Bone marrow smear.
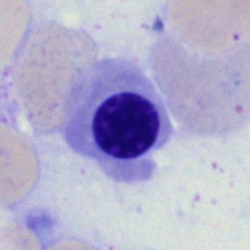Nucleated red cell.